Pappenheim-stained; 250 by 250 pixels; bone marrow smear: 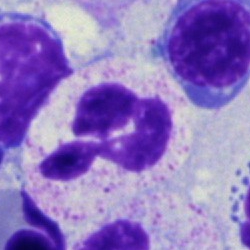

Impression → polymorphonuclear neutrophil.